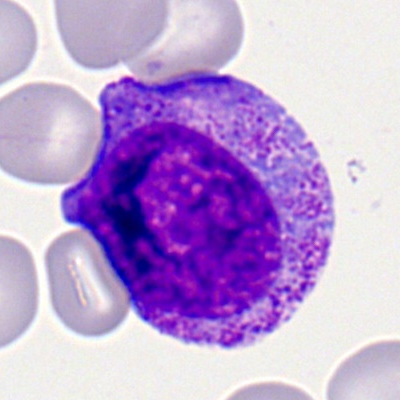
Morphology — promyelocyte.